Bone marrow aspirate smear; brightfield microscopy, 40× oil immersion:
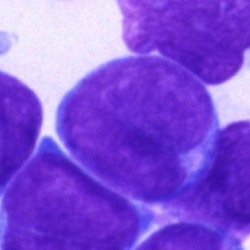

Blast cell.